Bone marrow aspirate smear: 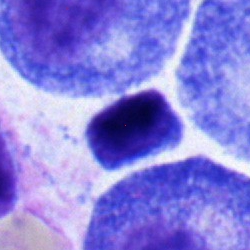
Showing a lymphocyte.